Peripheral blood smear. Single-cell crop — 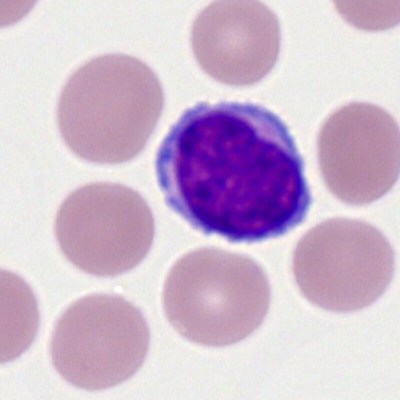
Specimen: peripheral blood film.
Morphological class: typical lymphocyte.
Lineage: lymphoid.